Bone marrow aspirate smear: 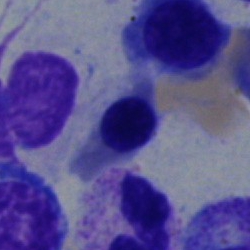 Q: What is the morphological classification of this cell?
A: Nucleated red cell.